Bone marrow aspirate smear
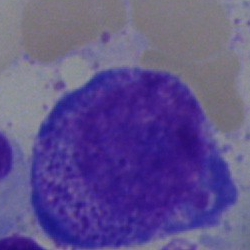Specimen: bone marrow smear.
Morphological class: band neutrophil.
Lineage: myeloid.